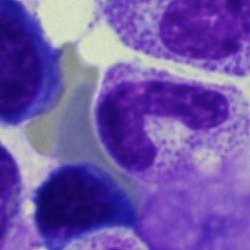 Q: What cell is this?
A: This is a band-form neutrophil.